Bone marrow aspirate smear
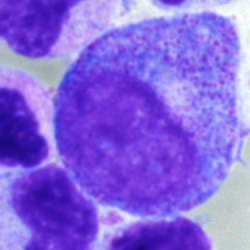 Cell at the center identified as a promyelocyte.